Bone marrow aspirate smear; MGG-stained; 250×250 — 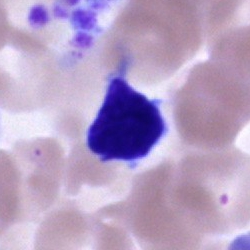 Morphology consistent with an unidentifiable cell.